Bone marrow aspirate smear; 250×250; May-Grünwald-Giemsa/Pappenheim stain
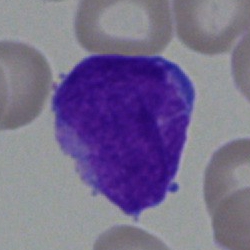 Morphology consistent with a blast.